Bone marrow smear:
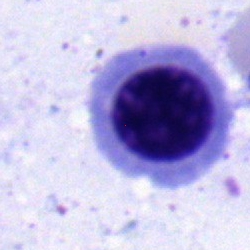
Nucleated red cell.